Brightfield microscopy, 40× oil immersion · bone marrow aspirate smear · 250×250:
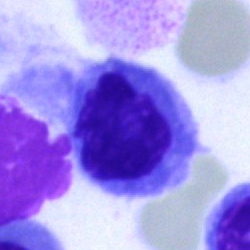 Specimen: bone marrow smear.
Classification: erythroblast.